Bone marrow smear. Brightfield, 40× oil-immersion objective: 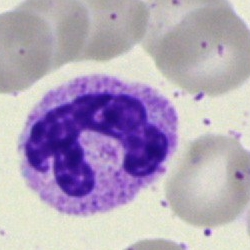

Cell type: neutrophil (segmented).